Bone marrow smear:
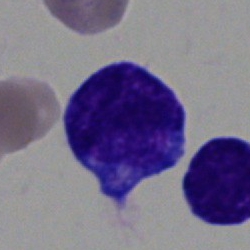

Morphology — promyelocyte.